Bone marrow aspirate smear:
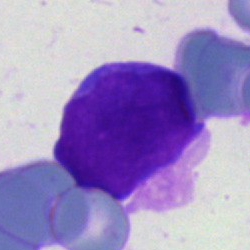 Blast.